Bone marrow smear — 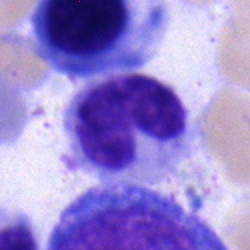A neutrophil (band).